Bone marrow aspirate smear — 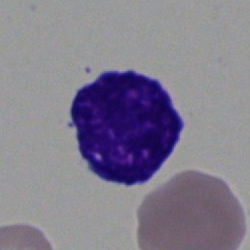

This is a blast cell.